Bone marrow aspirate smear:
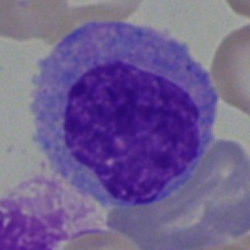 Classification: monocyte.